Bone marrow smear; image size 250×250 — 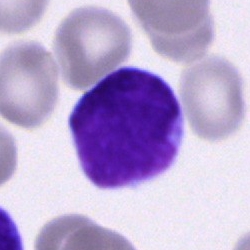 The cell shown is a lymphocyte.